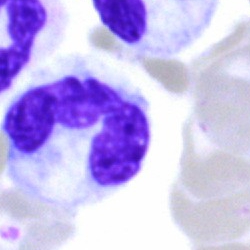Single-cell crop from a bone marrow smear: segmented neutrophil.